Bone marrow smear:
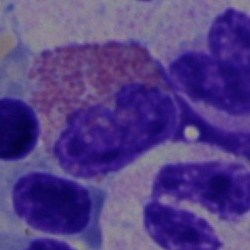 Q: Identify the cell.
A: An eosinophilic granulocyte.